Image size 250×250 · bone marrow smear — 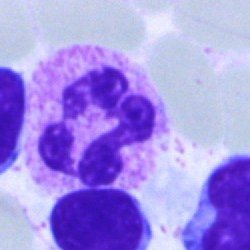Morphological class — neutrophil (segmented).